Pappenheim-stained. Bone marrow aspirate smear. Image size 250×250.
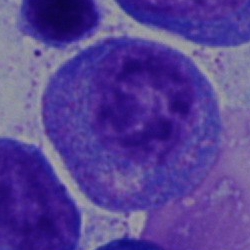 Q: Which cell type is shown here?
A: It is a progranulocyte.